40× objective, oil immersion. Bone marrow aspirate smear. MGG-stained — 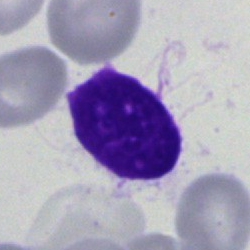 Specimen: bone marrow smear.
Cell type: artefact.